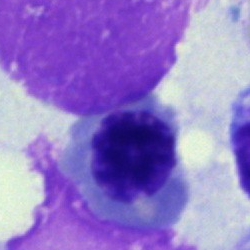 Bone marrow smear showing a normoblast.